40× objective, oil immersion. Bone marrow aspirate smear: 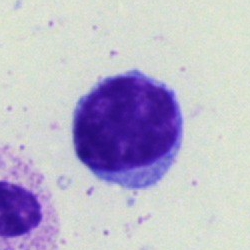
Q: What cell is this?
A: A lymphocyte.